Bone marrow smear; May-Grünwald-Giemsa/Pappenheim stain.
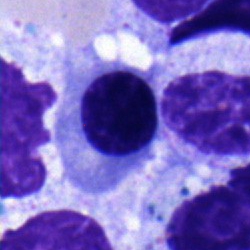A normoblast.